Cell of interest centered in the field · bone marrow smear · image size 250×250.
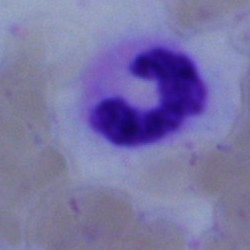
Cell at the center identified as a neutrophil (band).